Bone marrow aspirate smear. Brightfield microscopy, 40× oil immersion:
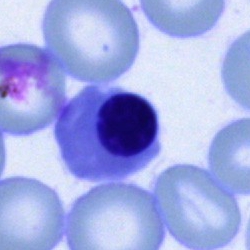

Cell = nucleated red cell.